Bone marrow aspirate smear · MGG-stained · 250×250 px — 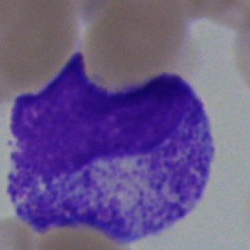 Morphology → metamyelocyte.